Bone marrow smear: 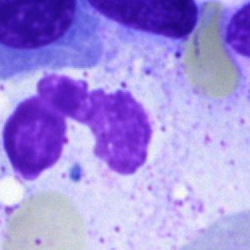
Specimen: bone marrow aspirate smear.
Classification: artefact.